Bone marrow aspirate smear
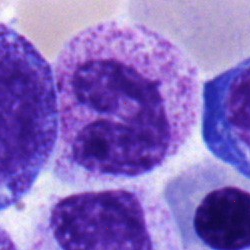This is a band-form neutrophil.